Bone marrow smear
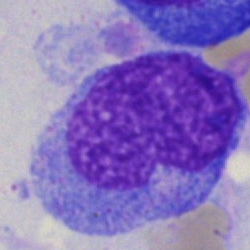
Specimen: bone marrow smear.
Classification: progranulocyte.